40× objective, oil immersion; bone marrow aspirate smear.
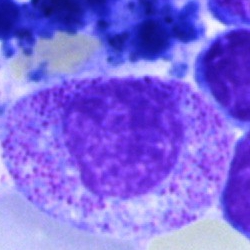 Specimen: bone marrow aspirate smear.
Cell type: myelocyte.